Bone marrow aspirate smear: 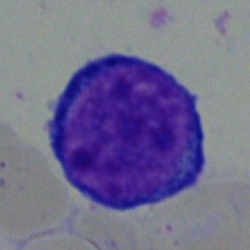Showing a pronormoblast.